Bone marrow aspirate smear — 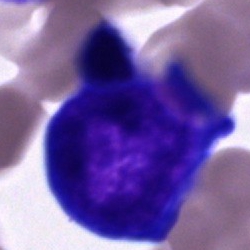 {"cell_type": "proerythroblast", "lineage": "erythroid"}